Bone marrow aspirate smear — 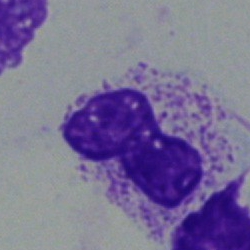 Q: What type of cell is this?
A: This is a stab cell.